Bone marrow smear — 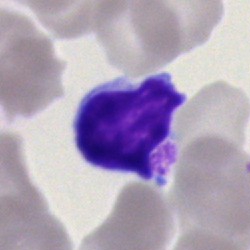
The morphological class is lymphocyte.